Bone marrow aspirate smear — 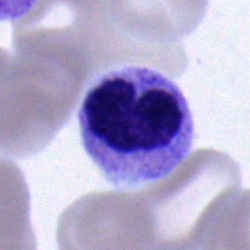
Morphology consistent with a band neutrophil.